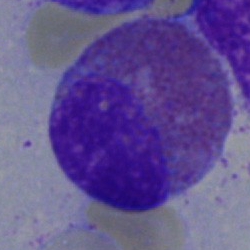

Cell: eosinophilic granulocyte.